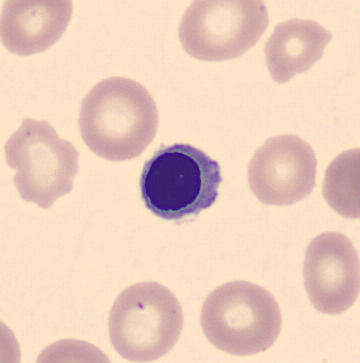

Q: What cell is this?
A: Nucleated red blood cell. Image: Peripheral blood smear.